Bone marrow smear — 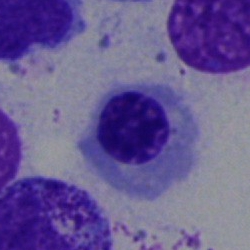
Morphology — nucleated red cell.